Bone marrow smear
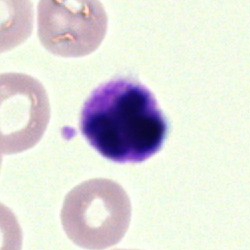
A polymorphonuclear neutrophil.